Pappenheim-stained; bone marrow aspirate smear — 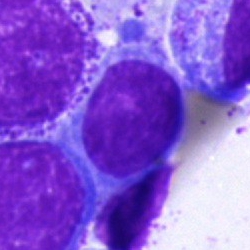 The cell is blast.